Bone marrow smear.
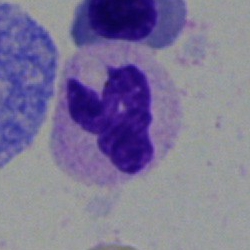

{"cell_type": "neutrophil (segmented)", "lineage": "myeloid"}